Bone marrow aspirate smear. Brightfield microscopy, 40× oil immersion
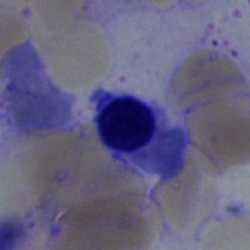
Showing a nucleated red cell.